Bone marrow aspirate smear · 250×250 px — 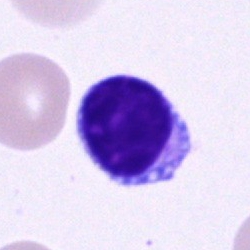
Lymphocyte.